250 by 250 pixels; bone marrow aspirate smear.
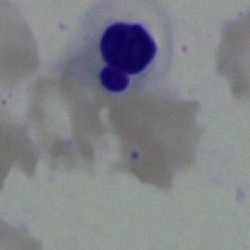
An erythroblast.